Bone marrow aspirate smear:
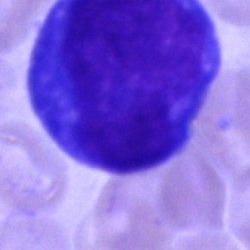Showing a blast cell.